400×400 · cropped around one cell · peripheral blood smear
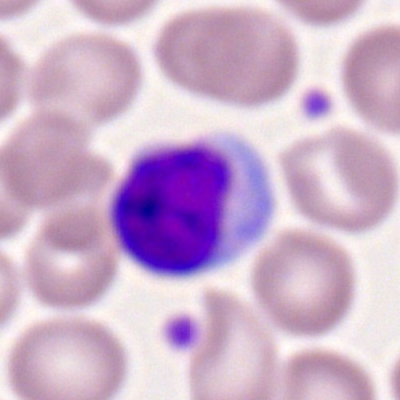

Q: Identify the cell.
A: This is a typical lymphocyte.